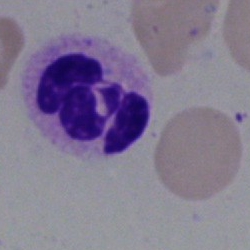
Bone marrow smear showing a neutrophil (segmented).